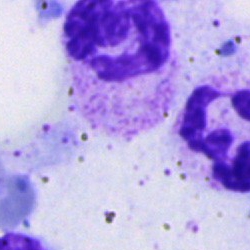 This is a neutrophil (segmented).